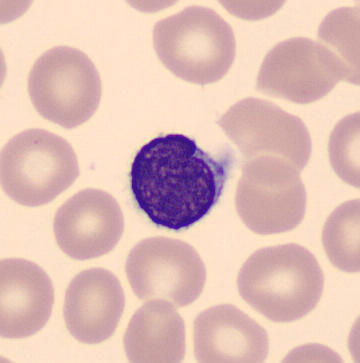

From a peripheral blood smear: a lymphocyte.